Bone marrow aspirate smear: 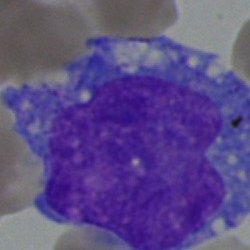
Specimen: bone marrow smear.
Classification: blast cell.